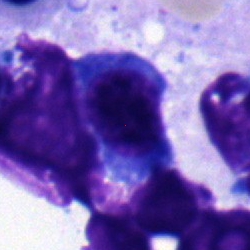
Specimen: bone marrow aspirate smear.
Morphological class: plasmacyte.
Lineage: lymphoid.